Bone marrow smear — 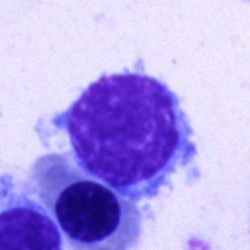
Morphology → lymphocyte.